Bone marrow aspirate smear.
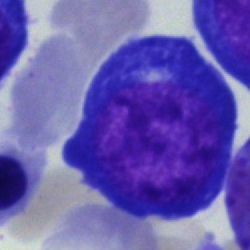

The morphological class is proerythroblast.